Cell of interest centered in the field. Bone marrow smear: 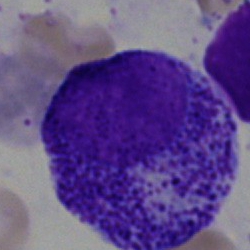Impression — progranulocyte.